Pappenheim-stained; bone marrow smear — 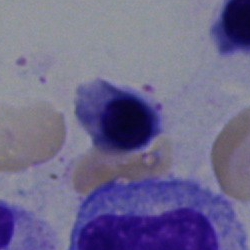

Morphology — nucleated red blood cell.